Bone marrow aspirate smear · cell of interest centered in the field · brightfield, 40× oil-immersion objective
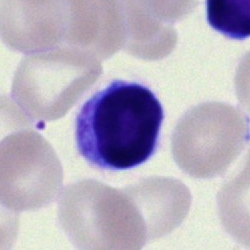
Specimen: bone marrow smear.
Classification: lymphocyte.
Lineage: lymphoid.